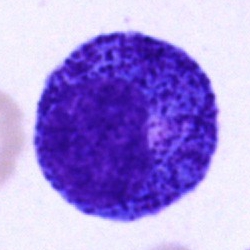 Specimen: bone marrow aspirate smear.
Morphological class: promyelocyte.
Lineage: myeloid.